Cropped around one cell · 250×250 px · bone marrow smear: 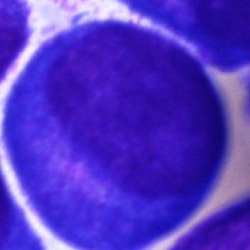 {"cell_type": "promyelocyte"}